Peripheral blood film:
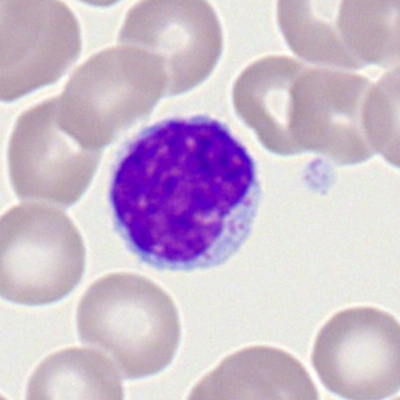
Q: What is shown here?
A: It is a typical lymphocyte.